Bone marrow smear:
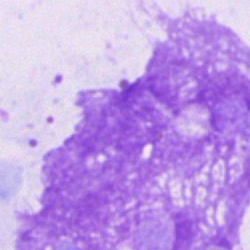
Impression — artefact.